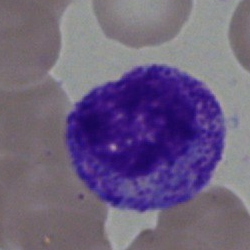 Cell — promyelocyte.